Bone marrow aspirate smear. Cell of interest centered in the field. May-Grünwald-Giemsa stain
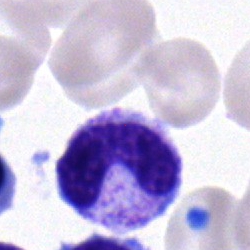Specimen: bone marrow smear.
Cell type: band-form neutrophil.
Lineage: myeloid.